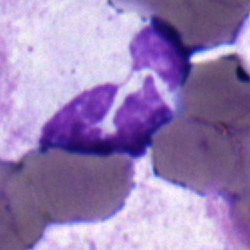

Bone marrow smear showing a segmented neutrophil.